Bone marrow aspirate smear:
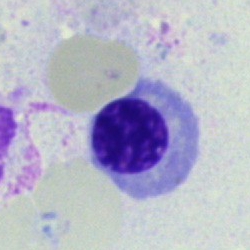
Q: What type of cell is this?
A: A nucleated red blood cell.